Cropped around one cell. Bone marrow smear. Brightfield microscopy, 40× oil immersion.
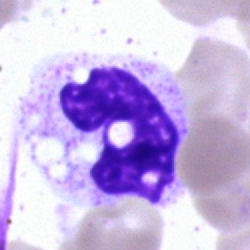 Cell = neutrophil (segmented).